Bone marrow smear
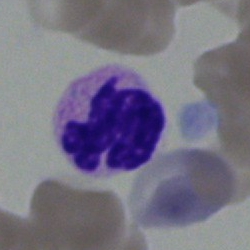 The cell is segmented neutrophil.